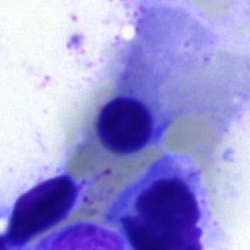
Morphological class = normoblast.